Bone marrow aspirate smear · cell of interest centered in the field: 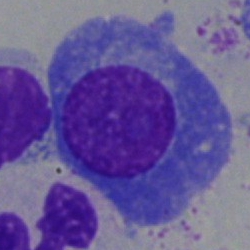
Morphological class: plasma cell.